Cell of interest centered in the field; bone marrow aspirate smear; 250×250.
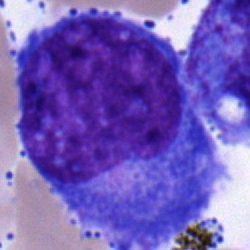 The cell type is blast cell.